Bone marrow smear — 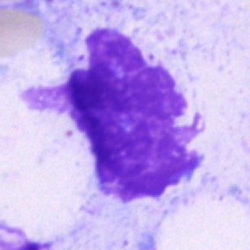
This is an artifact.